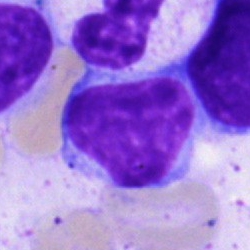 Specimen: bone marrow smear.
Classification: lymphocyte.
Lineage: lymphoid.